Peripheral blood film: 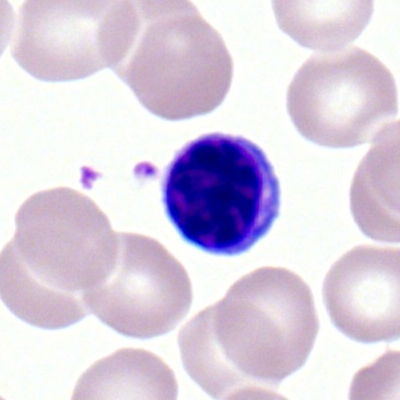
The cell shown is a lymphocyte.